Bone marrow smear:
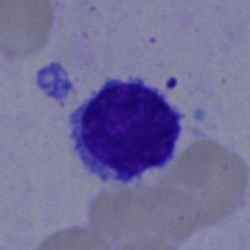 Morphological class: lymphocyte.